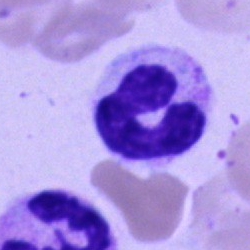 Cell = stab cell.